Field centered on one cell; bone marrow aspirate smear.
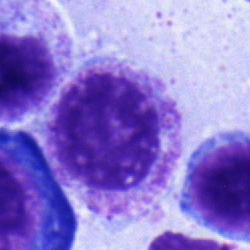 The cell shown is a myelocyte.